Brightfield microscopy, 40× oil immersion; MGG-stained; bone marrow aspirate smear: 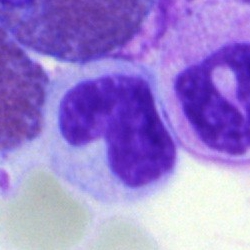Q: Which cell type is shown here?
A: This is a band-form neutrophil.